250×250; bone marrow aspirate smear — 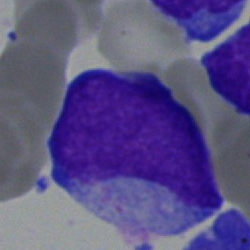
This is a blast.